Bone marrow smear.
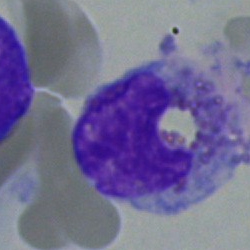 This is a monocyte.